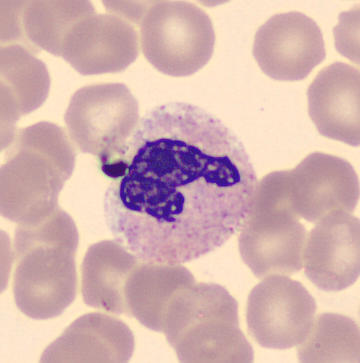

Morphology consistent with a polymorphonuclear neutrophil. Preparation: Peripheral blood film.